Bone marrow aspirate smear
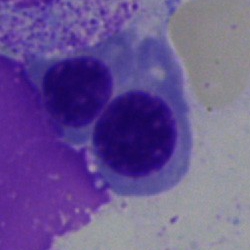

Showing a nucleated red blood cell.